400 by 400 pixels · peripheral blood film.
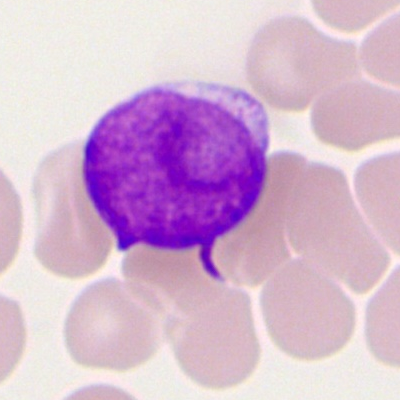 Showing a myeloid blast.